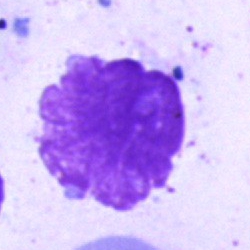The cell type is artifact.